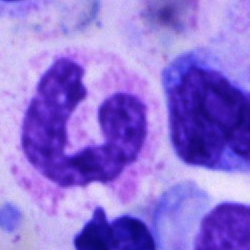

{"cell_type": "polymorphonuclear neutrophil", "lineage": "myeloid"}